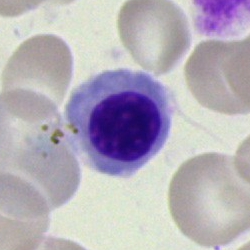Impression — nucleated red cell.